Bone marrow smear. 250 by 250 pixels.
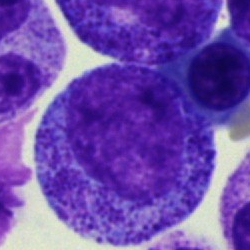
This is a promyelocyte.